Bone marrow smear
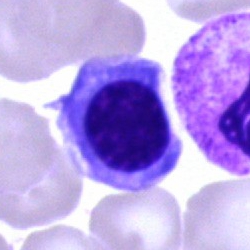
The classification is normoblast.